Brightfield, 40× oil-immersion objective; bone marrow smear:
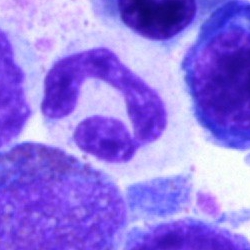 Morphology → segmented neutrophil.